250×250 · 40× objective, oil immersion · bone marrow aspirate smear: 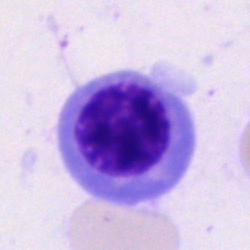

Specimen: bone marrow smear.
Cell type: nucleated red cell.
Lineage: erythroid.